Peripheral blood film. Romanowsky-type stain:
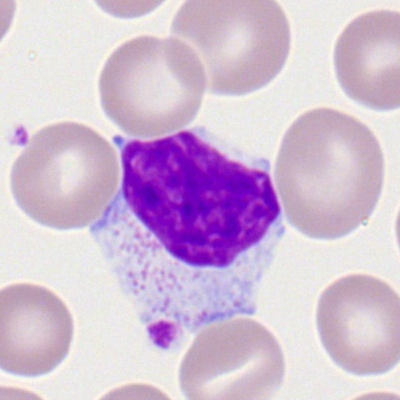

Impression → typical lymphocyte.